Bone marrow aspirate smear: 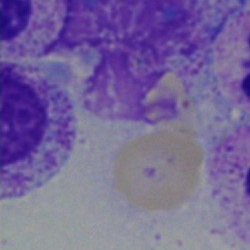
Showing an artifact.